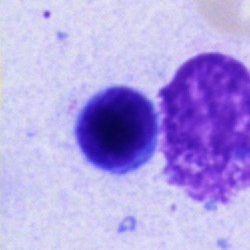
Q: What is the morphological classification of this cell?
A: This is a lymphocyte.